Peripheral blood smear; single-cell crop.
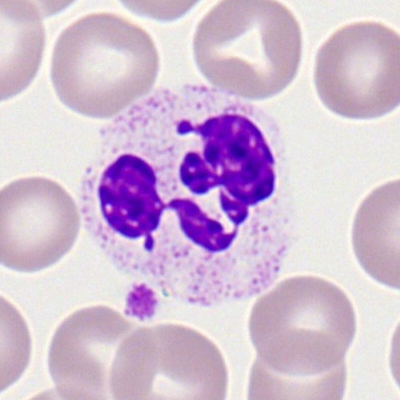 The cell shown is a segmented neutrophil.